Bone marrow smear
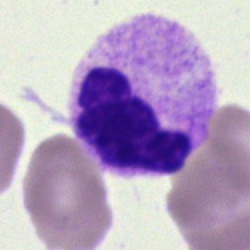

Q: What is shown here?
A: Artifact.